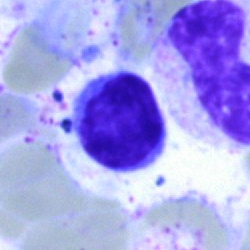

Single-cell crop from a bone marrow smear: lymphocyte.